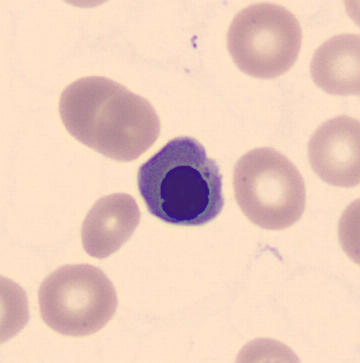
Q: What type of cell is this?
A: It is a normoblast.